Bone marrow smear: 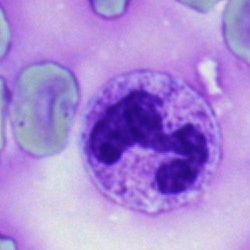

Polymorphonuclear neutrophil.